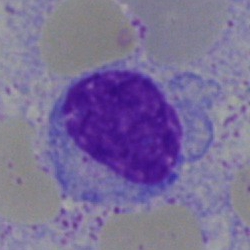

Specimen: bone marrow smear.
Classification: lymphocyte.
Lineage: lymphoid.